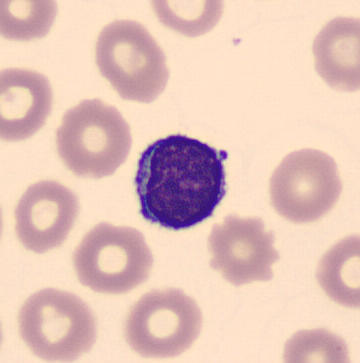
Morphology consistent with a lymphocyte.